Bone marrow aspirate smear: 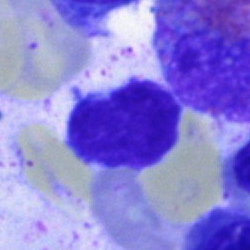 Q: Identify the cell.
A: Lymphocyte.